Bone marrow smear; 250×250: 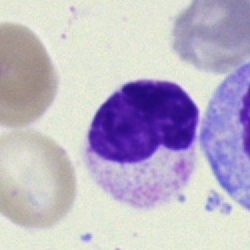Cell = band neutrophil.